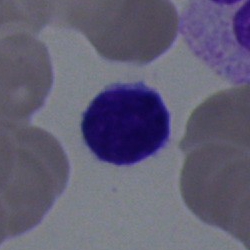

Q: What cell is this?
A: It is a lymphocyte.